Field centered on one cell · bone marrow aspirate smear.
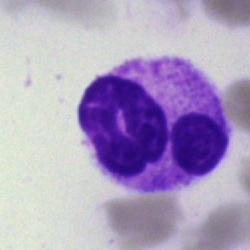A neutrophil (segmented).